Bone marrow smear · 40× objective, oil immersion · single-cell crop: 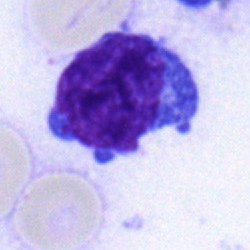 This is a lymphocyte.